Bone marrow smear: 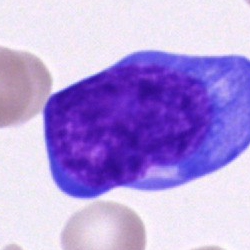 Q: Identify the cell.
A: Blast.